Bone marrow smear.
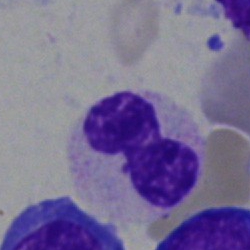 A neutrophil (band).